Bone marrow smear: 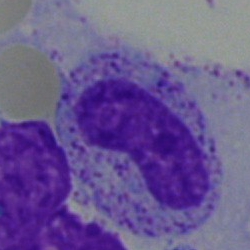

Specimen: bone marrow aspirate smear.
Cell: metamyelocyte.